May-Grünwald-Giemsa stain. Bone marrow aspirate smear.
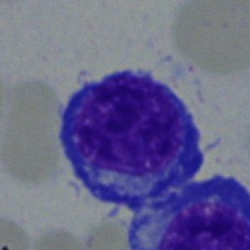 Q: Which cell type is shown here?
A: Nucleated red cell.